Bone marrow aspirate smear. Field centered on one cell
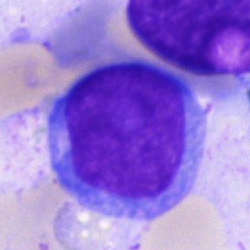
{"cell_type": "blast"}